Bone marrow smear. Brightfield microscopy, 40× oil immersion. Image size 250×250.
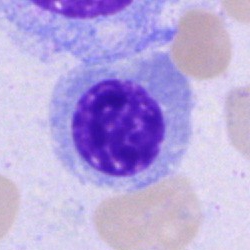 Specimen: bone marrow smear.
Classification: normoblast.
Lineage: erythroid.